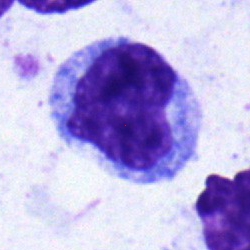
Q: Identify the cell.
A: Monocyte.